Bone marrow aspirate smear — 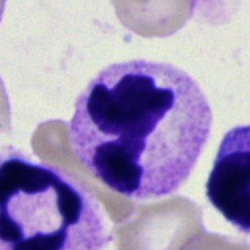

Cell: segmented neutrophil.